May-Grünwald-Giemsa stain; 250×250; bone marrow aspirate smear.
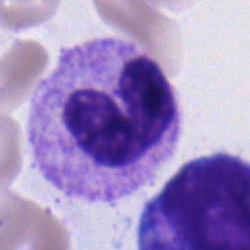

Morphology consistent with a band neutrophil.